Bone marrow aspirate smear:
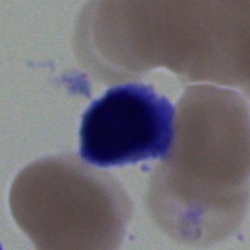 Morphology → nucleated red blood cell.